Bone marrow aspirate smear:
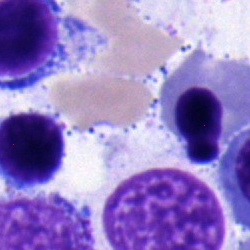
Morphological class — normoblast.